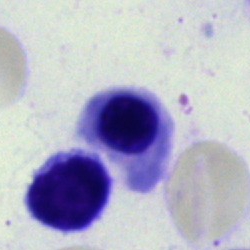Morphological class = nucleated red blood cell.